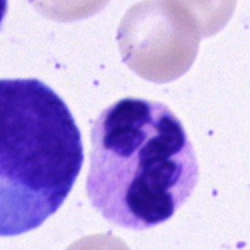 Specimen: bone marrow aspirate smear.
Cell type: polymorphonuclear neutrophil.
Lineage: myeloid.